40× objective, oil immersion · bone marrow aspirate smear:
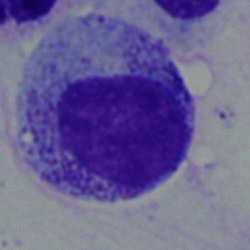

Impression → myelocyte.